Bone marrow aspirate smear · Pappenheim-stained
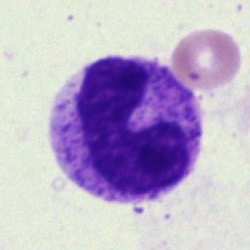

Showing a neutrophil (band).